Bone marrow smear.
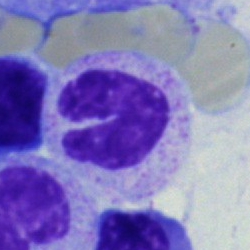
This is a band-form neutrophil.